Bone marrow aspirate smear — 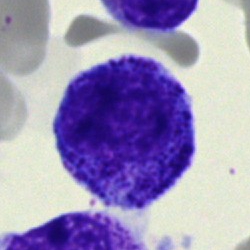
This is a promyelocyte.